250×250 px; bone marrow aspirate smear; single-cell crop: 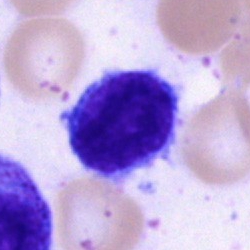Classification: lymphocyte.